May-Grünwald-Giemsa stain. Bone marrow smear — 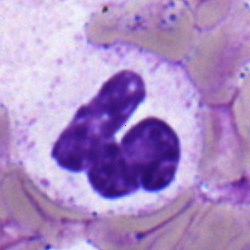Cell: polymorphonuclear neutrophil.